Bone marrow aspirate smear
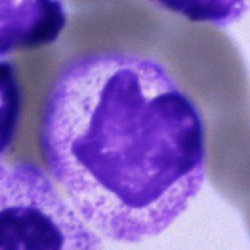 Specimen: bone marrow smear.
Morphological class: unidentifiable cell.